Bone marrow aspirate smear. Cell of interest centered in the field — 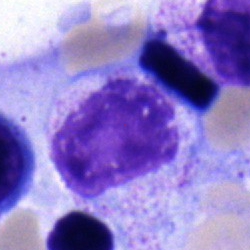 Morphology consistent with a metamyelocyte.